Bone marrow aspirate smear — 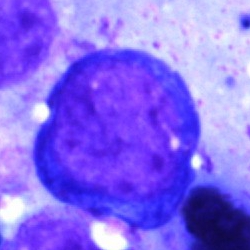
Q: What type of cell is this?
A: It is a pronormoblast.